Bone marrow aspirate smear; cropped around one cell:
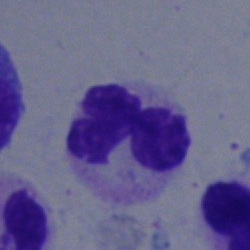

Morphological class — polymorphonuclear neutrophil.